Image size 250×250 · brightfield, 40× oil-immersion objective · bone marrow aspirate smear: 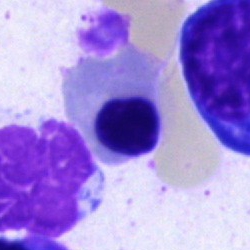 Q: What is the morphological classification of this cell?
A: Nucleated red cell.